Bone marrow smear.
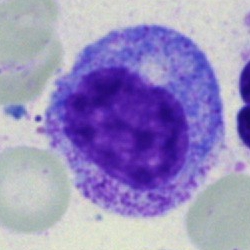 Cell: promyelocyte.